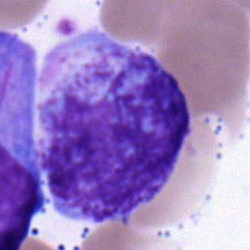 Morphological class: progranulocyte.